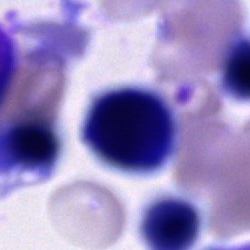Unidentifiable cell.